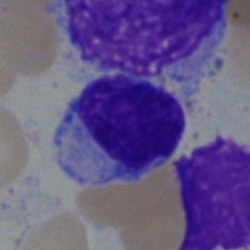
Specimen: bone marrow smear.
Morphological class: lymphocyte.
Lineage: lymphoid.